Cropped around one cell; bone marrow smear.
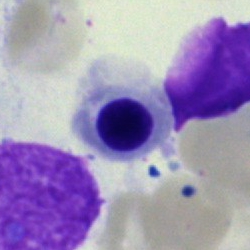
Morphology — erythroblast.